Cropped around one cell; bone marrow smear.
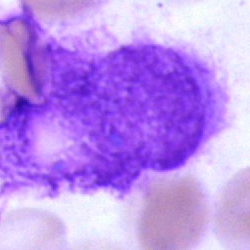
An artefact.